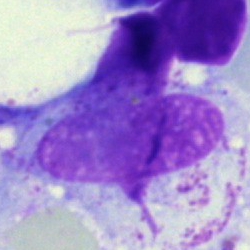 Cell type = artifact.